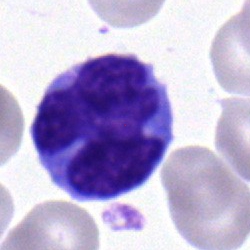 Morphology → monocyte.